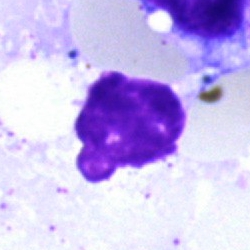

The morphological class is artifact.